Cell of interest centered in the field. Bone marrow aspirate smear — 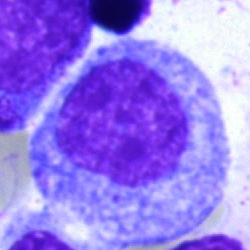
Cell type = progranulocyte.